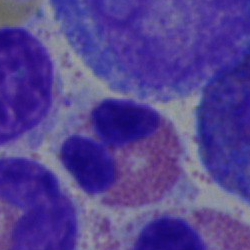Bone marrow aspirate smear, cell at the center — eosinophilic granulocyte.